Bone marrow aspirate smear
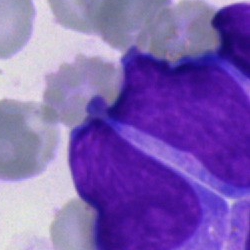 Specimen: bone marrow smear.
Cell: blast cell.